Cell of interest centered in the field · image size 250×250 · bone marrow aspirate smear.
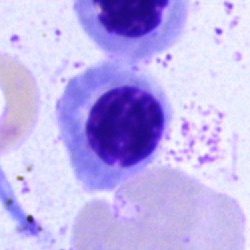Cell — nucleated red blood cell.